Bone marrow aspirate smear
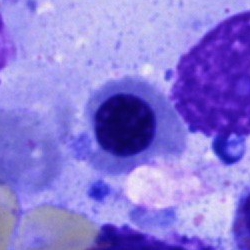{"cell_type": "normoblast"}